Brightfield microscopy, 40× oil immersion. Bone marrow smear. Single-cell crop
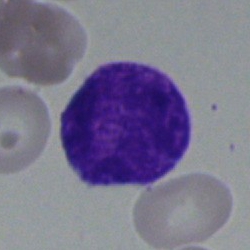
A polymorphonuclear neutrophil.